Bone marrow smear: 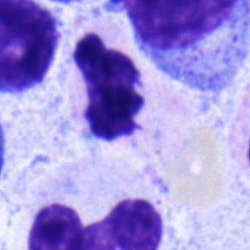 {"cell_type": "segmented neutrophil", "lineage": "myeloid"}